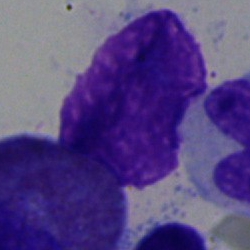

An artifact.